Cropped around one cell · bone marrow smear · 250×250
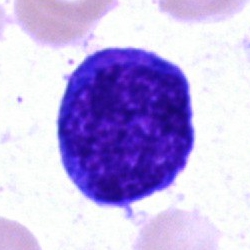

A promyelocyte.